250 by 250 pixels · bone marrow smear
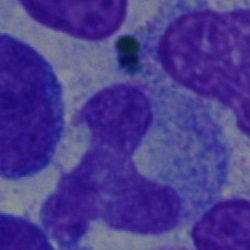
Morphology → monocyte.